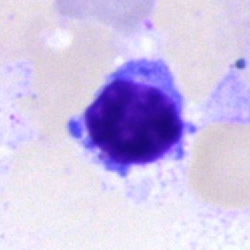
{"cell_type": "lymphocyte", "lineage": "lymphoid"}